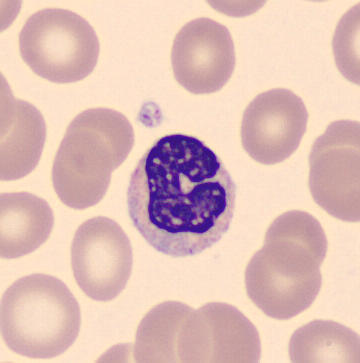 Single-cell crop from a peripheral blood smear: band-form neutrophil.